Bone marrow aspirate smear
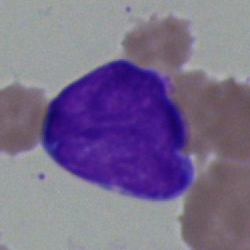 Specimen: bone marrow aspirate smear.
Classification: blast cell.